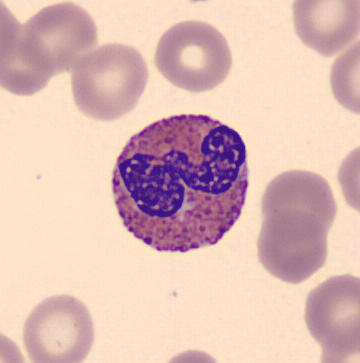Preparation: MGG-stained. Peripheral blood film. Imaged on a CellaVision DM96 analyser.

Q: What is the morphological classification of this cell?
A: An eosinophilic granulocyte.